Bone marrow aspirate smear — 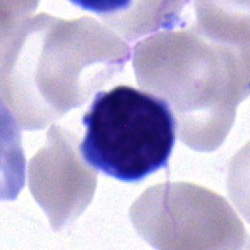

Morphology consistent with a lymphocyte.